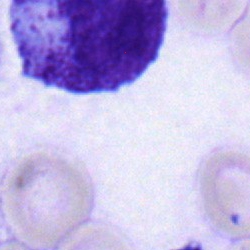
Impression → progranulocyte.